Bone marrow smear: 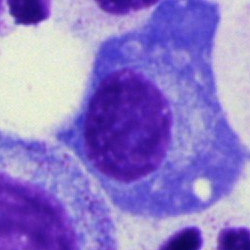 Specimen: bone marrow aspirate smear.
Morphological class: plasma cell.